Bone marrow smear: 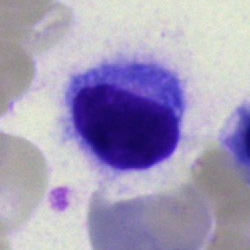

Specimen: bone marrow smear.
Cell type: hairy cell.